Bone marrow smear
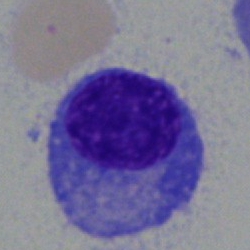 A plasma cell.